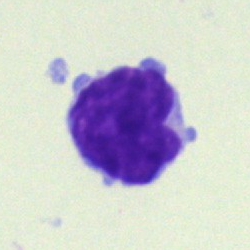{"cell_type": "lymphocyte", "lineage": "lymphoid"}